Bone marrow aspirate smear
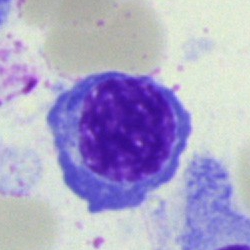
Morphological class = erythroblast.